Bone marrow aspirate smear — 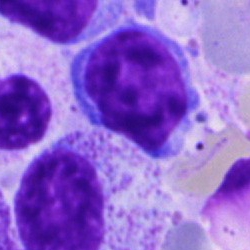 A lymphocyte.